250×250. Bone marrow aspirate smear:
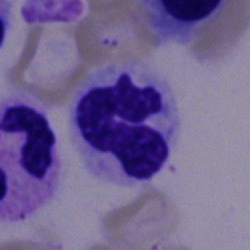 Specimen: bone marrow smear.
Cell: neutrophil (segmented).
Lineage: myeloid.